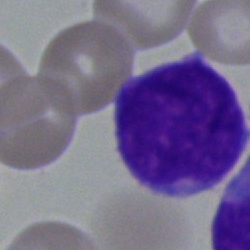

Cell = blast cell.